Bone marrow aspirate smear:
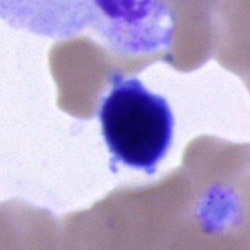

A lymphocyte.